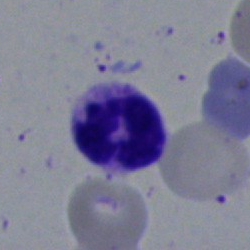

The classification is polymorphonuclear neutrophil.